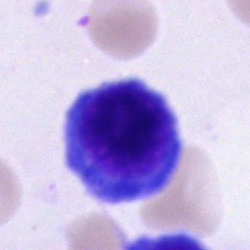Classification = nucleated red cell.